Bone marrow smear
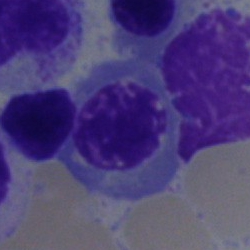 Impression → normoblast.